Peripheral blood film: 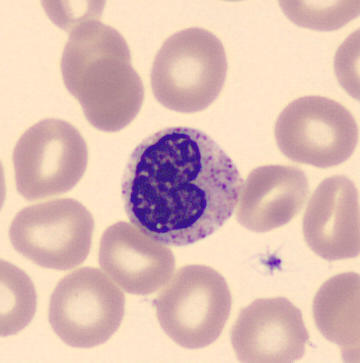Impression — metamyelocyte.